Bone marrow smear.
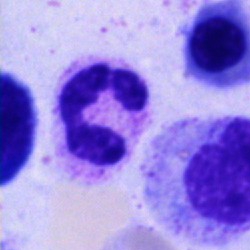

The classification is segmented neutrophil.